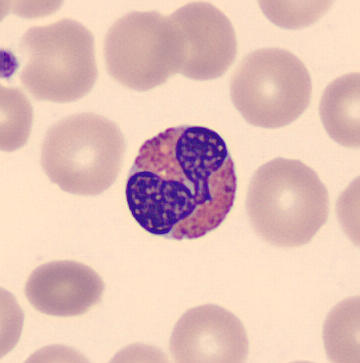
Morphology — eosinophil. Cropped around one cell · CellaVision DM96 digital cell image · peripheral blood smear.